Bone marrow smear; single-cell crop.
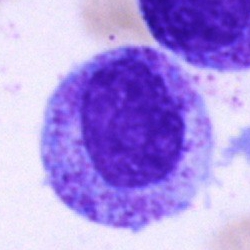 Specimen: bone marrow smear.
Cell type: promyelocyte.
Lineage: myeloid.